Bone marrow smear: 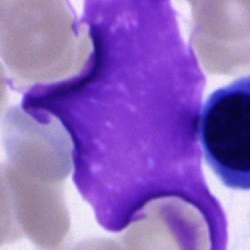 Specimen: bone marrow smear.
Cell type: artifact.